May-Grünwald-Giemsa/Pappenheim stain; bone marrow smear — 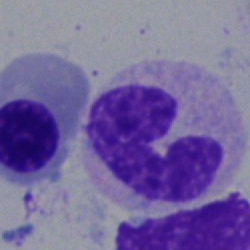Cell type = segmented neutrophil.